Bone marrow smear: 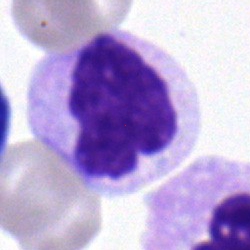
Showing a band-form neutrophil.